Bone marrow smear — 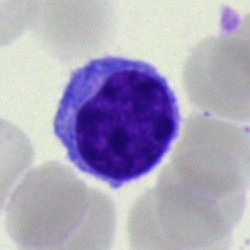

A lymphocyte.